Bone marrow smear · 250×250 px
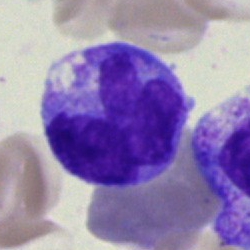

Morphological class = monocyte.